Bone marrow aspirate smear · field centered on one cell — 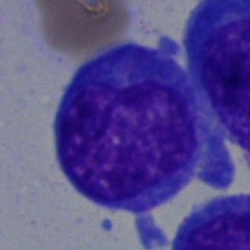Cell: blast cell.